Brightfield, 40× oil-immersion objective · bone marrow aspirate smear:
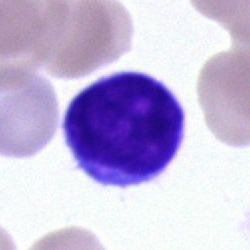

Specimen: bone marrow smear.
Classification: lymphocyte.